Bone marrow aspirate smear · Pappenheim-stained · cropped around one cell.
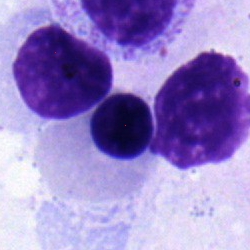
Morphological class = normoblast.